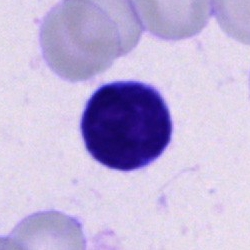Q: Identify the cell.
A: Lymphocyte.